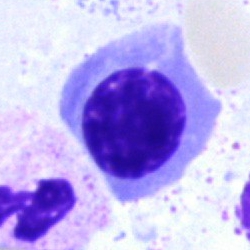
Specimen: bone marrow smear.
Cell: nucleated red cell.